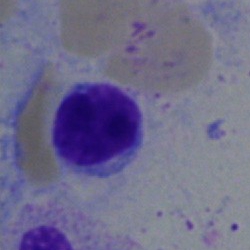 Q: What is the morphological classification of this cell?
A: Lymphocyte.